250 by 250 pixels · bone marrow smear.
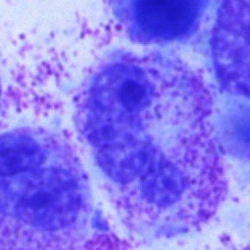

Cell at the center identified as a neutrophil (segmented).